Bone marrow smear: 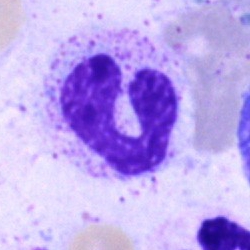 {"cell_type": "neutrophil (band)", "lineage": "myeloid"}